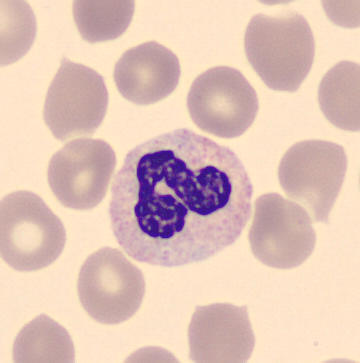Image: Peripheral blood film. Cell at the center identified as a neutrophil (segmented).